M8 digital microscope (Precipoint), 100× oil immersion; peripheral blood film:
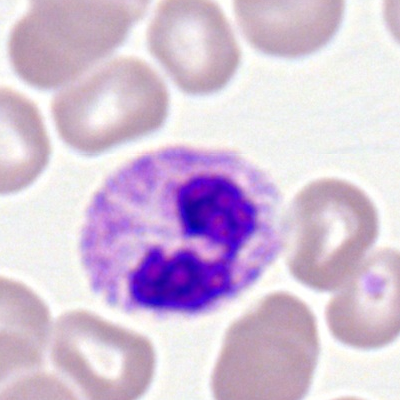
This is a neutrophil (segmented).